Bone marrow smear: 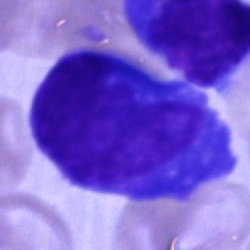Blast cell.